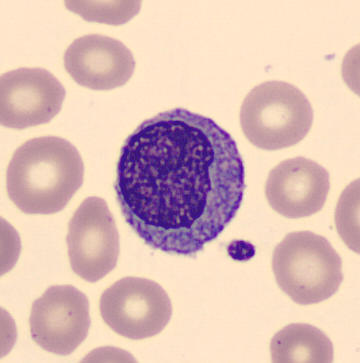Peripheral blood film. Morphology → monocyte.